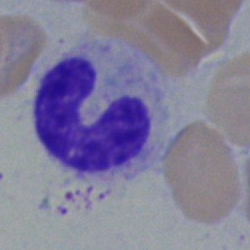This is a neutrophil (band).